Bone marrow smear: 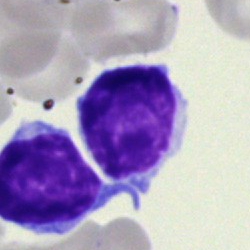 Cell type = lymphocyte.